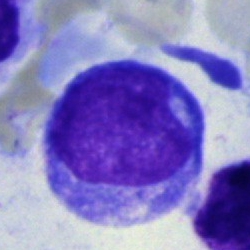

Morphology consistent with a blast.